Bone marrow smear
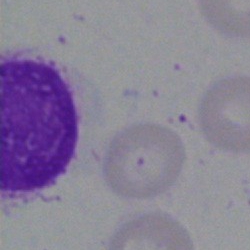Cell at the center identified as an artifact.